Bone marrow smear. 250 by 250 pixels — 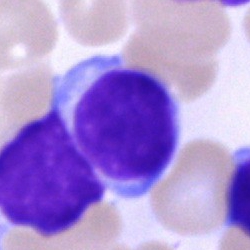 Showing a lymphocyte.